Bone marrow aspirate smear
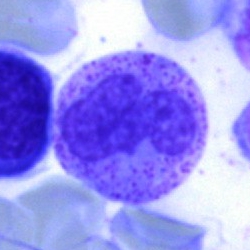
Morphology consistent with a polymorphonuclear neutrophil.